Bone marrow aspirate smear: 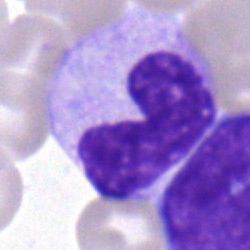 Classification = stab cell.